Bone marrow aspirate smear; brightfield, 40× oil-immersion objective: 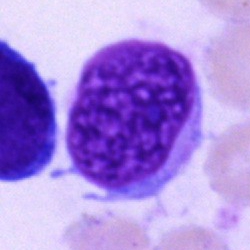Artefact.